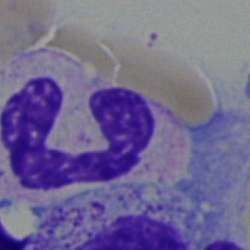

A band neutrophil on a bone marrow smear.